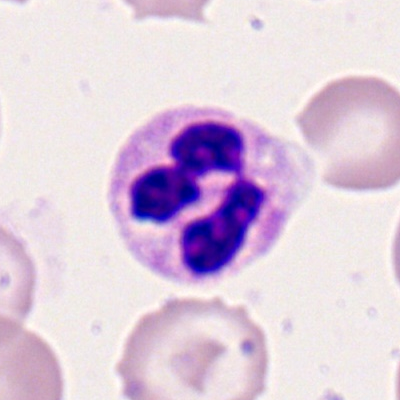
Q: Identify the cell.
A: This is a segmented neutrophil.